Bone marrow aspirate smear — 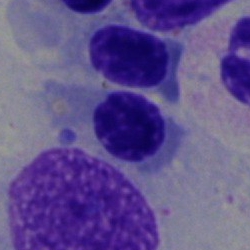
The cell shown is an erythroblast.